Bone marrow smear — 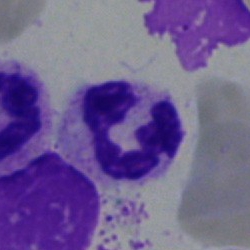Classification: neutrophil (segmented).